May-Grünwald-Giemsa stain. Bone marrow aspirate smear — 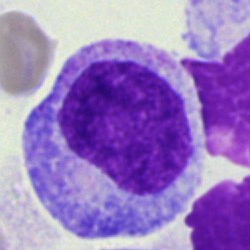
The cell is myelocyte.